Bone marrow smear.
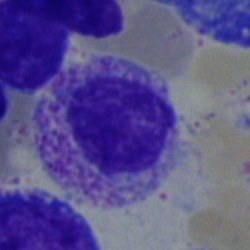

Morphology → myelocyte.